Brightfield, 40× oil-immersion objective; bone marrow aspirate smear
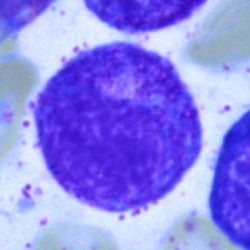

{"cell_type": "promyelocyte", "lineage": "myeloid"}